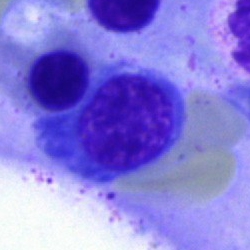
Cell: erythroblast.